Bone marrow smear: 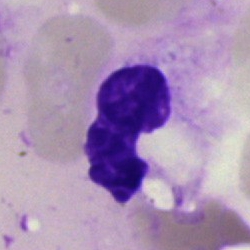
Cell type: artefact.